Cell of interest centered in the field. Peripheral blood smear.
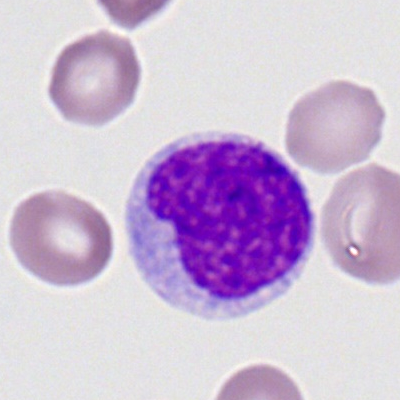The morphological class is typical lymphocyte.